Bone marrow aspirate smear:
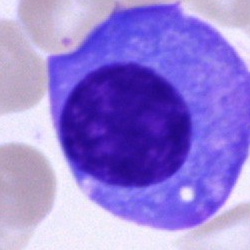 Q: What cell is this?
A: This is a plasmacyte.